Bone marrow aspirate smear; brightfield, 40× oil-immersion objective; cell of interest centered in the field: 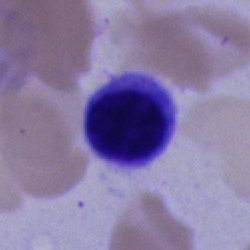

Cell: lymphocyte.